Brightfield microscopy, 40× oil immersion · bone marrow smear · MGG-stained — 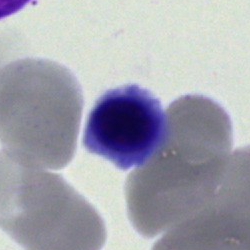An erythroblast.